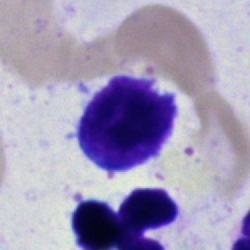
Lymphocyte.